Bone marrow aspirate smear; 40× objective, oil immersion:
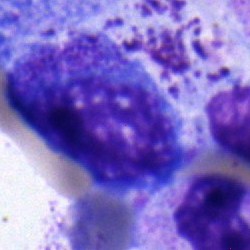The classification is promyelocyte.